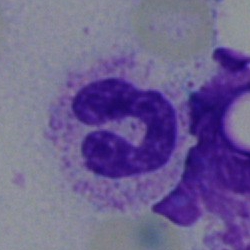 Specimen: bone marrow aspirate smear.
Classification: polymorphonuclear neutrophil.
Lineage: myeloid.